250×250 · bone marrow smear:
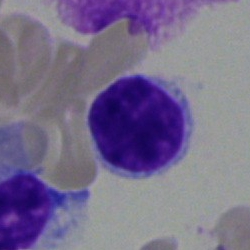
Q: What is the morphological classification of this cell?
A: It is a lymphocyte.